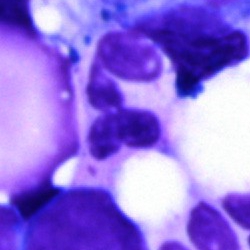
Classification: polymorphonuclear neutrophil.